Cropped around one cell; bone marrow smear:
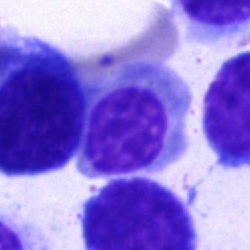This is a nucleated red blood cell.